Bone marrow smear. Field centered on one cell:
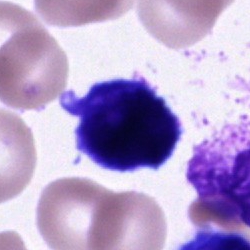
Showing an unidentifiable cell.